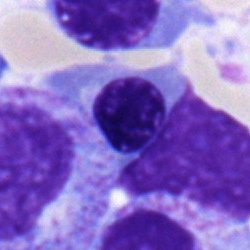

Specimen: bone marrow aspirate smear.
Cell type: nucleated red blood cell.
Lineage: erythroid.